May-Grünwald-Giemsa stain. Bone marrow aspirate smear.
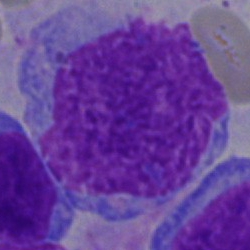 Impression → blast cell.